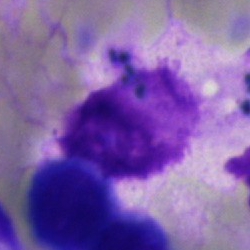

Specimen: bone marrow smear.
Classification: artifact.